Bone marrow smear.
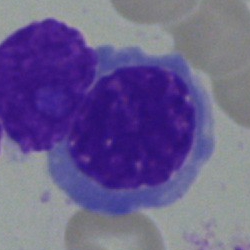

This is an erythroblast.